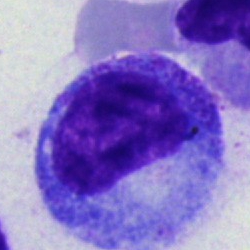 The cell shown is a promyelocyte.